Bone marrow smear · brightfield microscopy, 40× oil immersion · cropped around one cell
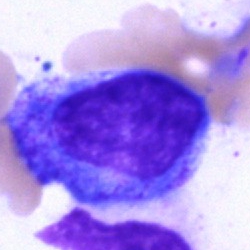 The classification is progranulocyte.